Bone marrow aspirate smear — 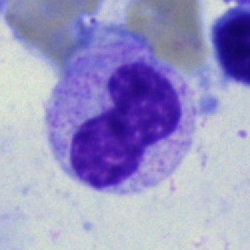 Classification: band-form neutrophil.